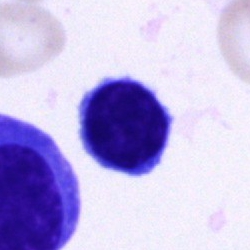 Q: Which cell type is shown here?
A: A lymphocyte.